Brightfield, 40× oil-immersion objective. Bone marrow smear — 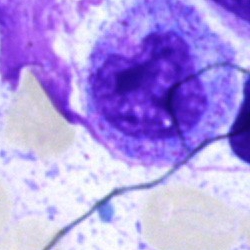The cell shown is a myelocyte.